Bone marrow aspirate smear: 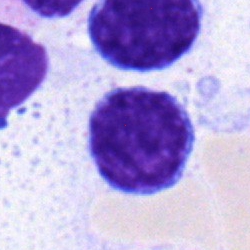Morphological class — lymphocyte.